Bone marrow smear.
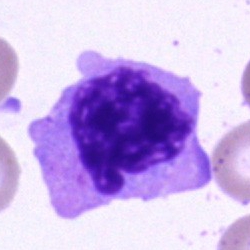An unidentifiable cell.